May-Grünwald-Giemsa stain. Bone marrow aspirate smear. Brightfield, 40× oil-immersion objective
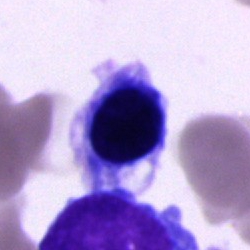

Unidentifiable cell.